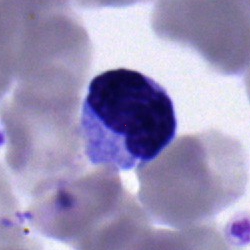

Classification — monocyte.